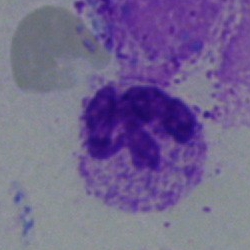Specimen: bone marrow aspirate smear.
Classification: neutrophil (segmented).
Lineage: myeloid.